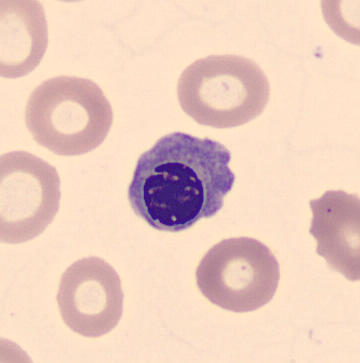

Image: CellaVision DM96. Image size 360×363. Peripheral blood smear. Cell type: nucleated red blood cell.